Bone marrow smear; single-cell crop
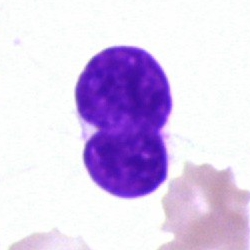Cell at the center identified as an artifact.